Bone marrow aspirate smear
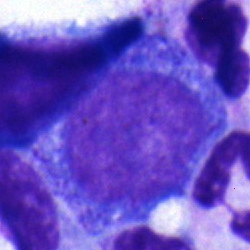 Cell: progranulocyte.